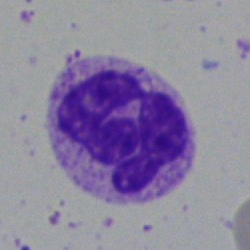Showing a neutrophil (segmented).